Bone marrow smear. MGG-stained — 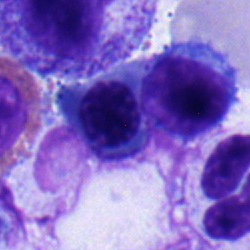
Showing a nucleated red cell.